Bone marrow aspirate smear:
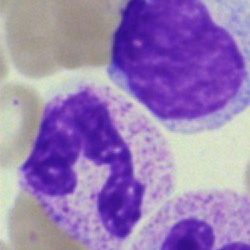 Cell type: polymorphonuclear neutrophil.